Bone marrow smear — 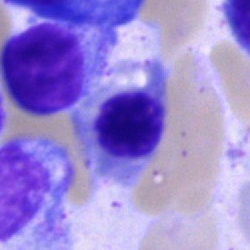Cell — nucleated red blood cell.